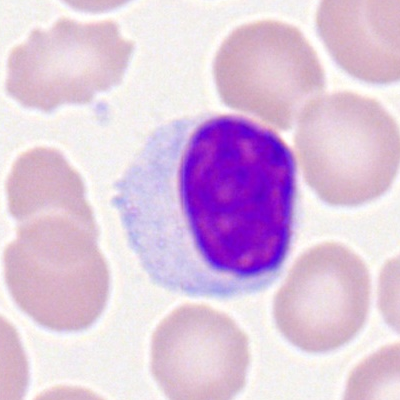 Q: What is shown here?
A: This is a lymphocyte.